Peripheral blood smear — 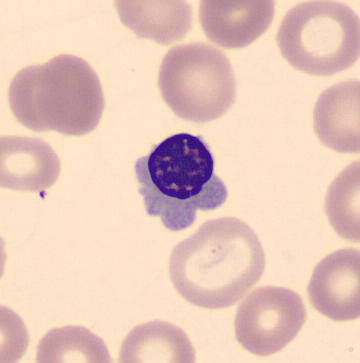Q: Identify the cell.
A: A normoblast.